Bone marrow smear — 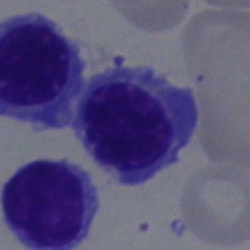

Cell type: nucleated red cell.